Cropped around one cell; bone marrow aspirate smear: 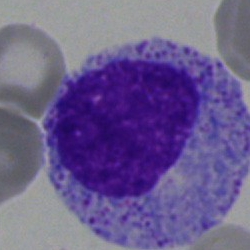
Specimen: bone marrow aspirate smear.
Classification: myelocyte.
Lineage: myeloid.